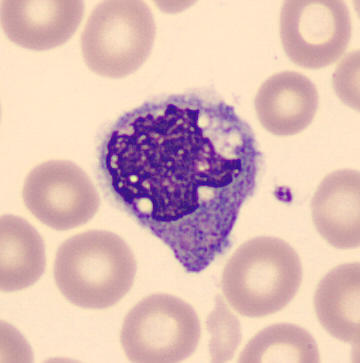

Identified as a monocyte.
Preparation: May Grünwald-Giemsa stain. Peripheral blood film.